Bone marrow smear
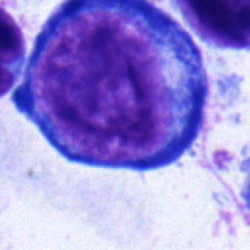 The cell is proerythroblast.